Peripheral blood film:
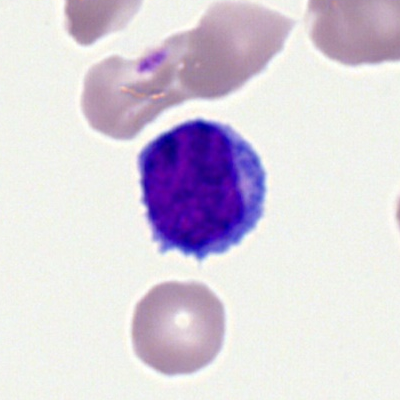 Q: Identify the cell.
A: It is a typical lymphocyte.